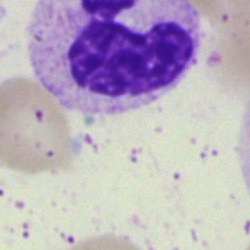 A segmented neutrophil on a bone marrow smear.